Bone marrow smear.
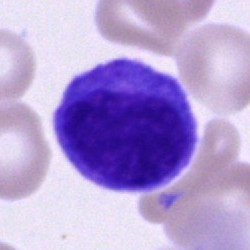
Specimen: bone marrow aspirate smear.
Cell type: unidentifiable cell.